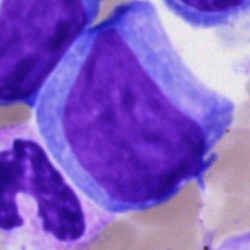
Morphology consistent with a blast cell.